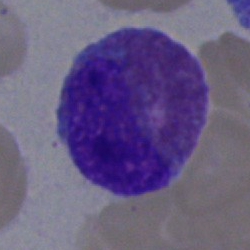Morphological class: eosinophil.